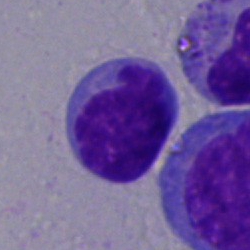

Morphology → lymphocyte.